Bone marrow smear — 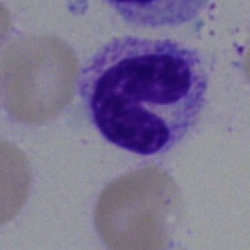

Morphology consistent with a stab cell.